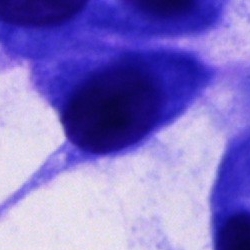
Morphological class: cell not matching the other categories.